Bone marrow aspirate smear
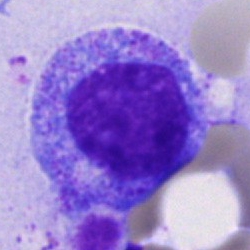

Impression → promyelocyte.